Bone marrow smear · single-cell crop
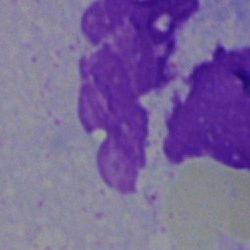Specimen: bone marrow aspirate smear.
Morphological class: artifact.